Bone marrow aspirate smear
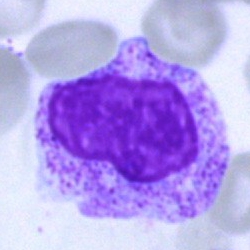

Q: Which cell type is shown here?
A: It is a myelocyte.